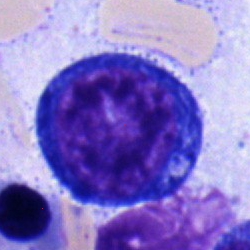

The cell shown is a proerythroblast.